Bone marrow aspirate smear:
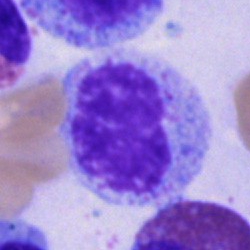

Specimen: bone marrow smear.
Cell type: promyelocyte.